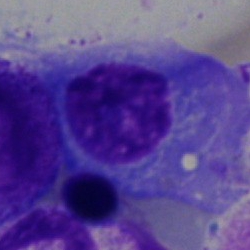

Morphology — plasmacyte.